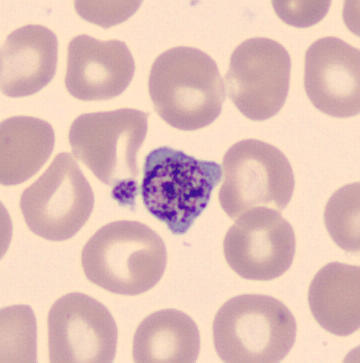Classification — platelet.